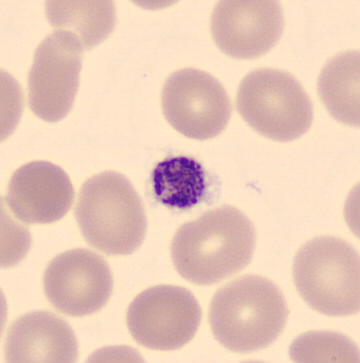Platelet.

Image: Peripheral blood film.